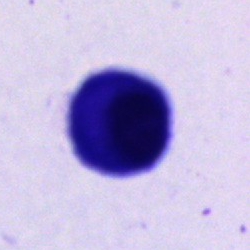 Showing an unidentifiable cell.